Bone marrow smear · single-cell crop · May-Grünwald-Giemsa stain: 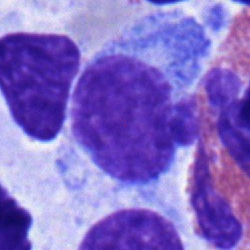Specimen: bone marrow smear.
Classification: monocyte.
Lineage: myeloid.